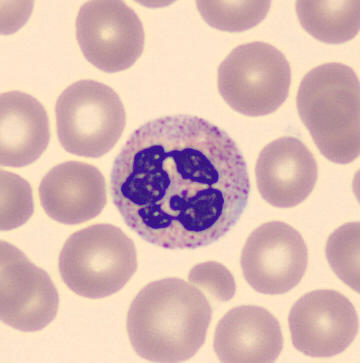
The cell shown is a neutrophil (segmented). Image: Peripheral blood film.